Bone marrow aspirate smear. Single-cell crop: 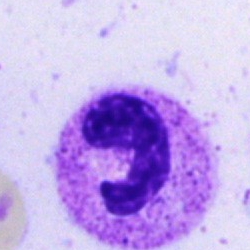 Impression → segmented neutrophil.